May-Grünwald-Giemsa stain; bone marrow smear — 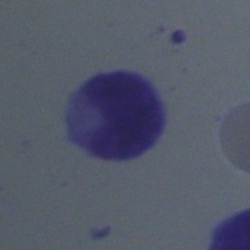This is an unidentifiable cell.